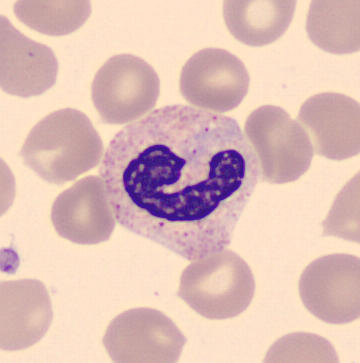Q: Which cell type is shown here?
A: This is a band-form neutrophil.

Acquisition: Automated cell imaging (CellaVision DM96) · peripheral blood smear · single-cell crop.